Bone marrow smear. MGG-stained — 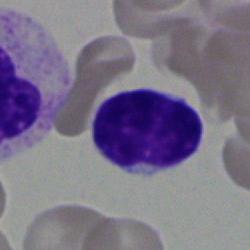

Q: What is shown here?
A: Lymphocyte.